Bone marrow smear · field centered on one cell.
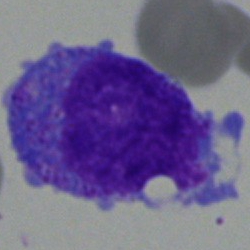Morphological class = monocyte.